Peripheral blood film:
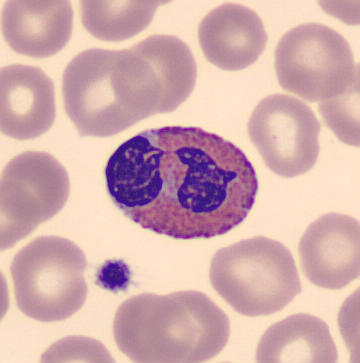 Q: Which cell type is shown here?
A: An eosinophil.